Bone marrow smear:
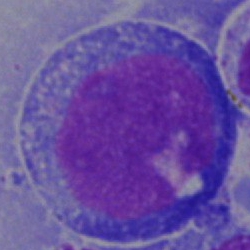 Impression — blast.